Bone marrow smear
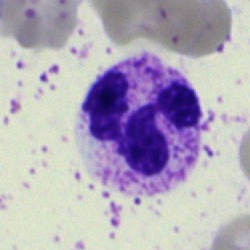 {"cell_type": "neutrophil (segmented)", "lineage": "myeloid"}